Cell of interest centered in the field; bone marrow smear — 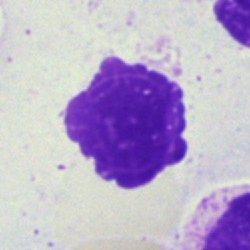Q: What is shown here?
A: This is an artefact.